Bone marrow smear · May-Grünwald-Giemsa stain — 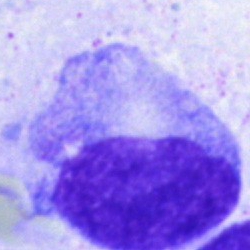
Q: Which cell type is shown here?
A: It is a promyelocyte.